250×250 · bone marrow smear · single-cell crop:
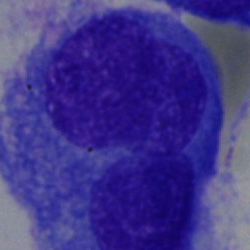
Specimen: bone marrow aspirate smear.
Cell: plasma cell.
Lineage: lymphoid.